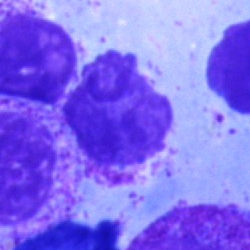

Cell type = artefact.